Single-cell crop · bone marrow smear
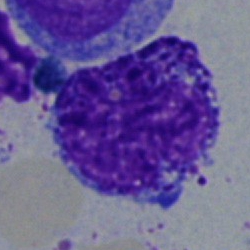
Showing a progranulocyte.